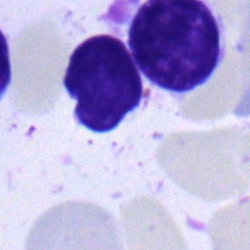

Impression — lymphocyte.